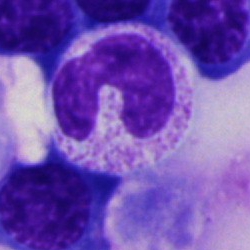
Q: What is the morphological classification of this cell?
A: Neutrophil (band).